Bone marrow smear
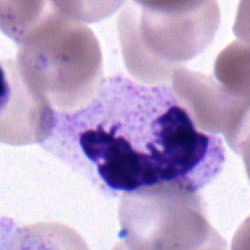 Neutrophil (segmented).